Bone marrow aspirate smear — 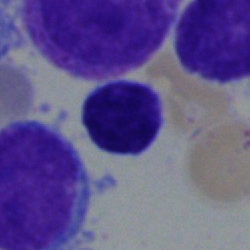

A lymphocyte.